Cell of interest centered in the field; bone marrow aspirate smear: 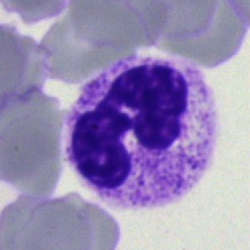

{"cell_type": "polymorphonuclear neutrophil"}